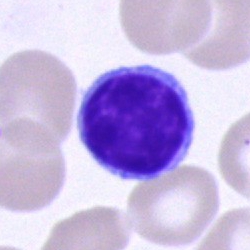 Cell at the center identified as a lymphocyte.